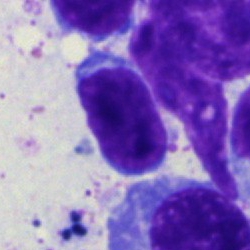

Classification: lymphocyte.